40× oil immersion; bone marrow aspirate smear
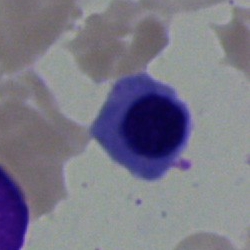

The cell type is erythroblast.